Bone marrow smear — 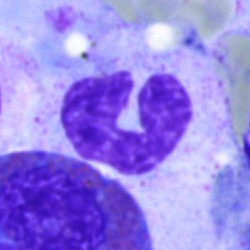

Specimen: bone marrow smear.
Classification: neutrophil (segmented).